Bone marrow smear; 250×250.
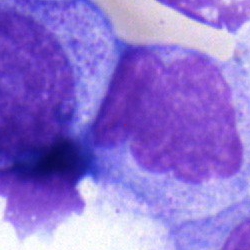Impression — monocyte.